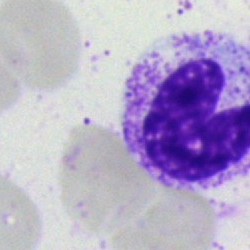 Impression → neutrophil (band).